Peripheral blood film; May-Grünwald-Giemsa-stained.
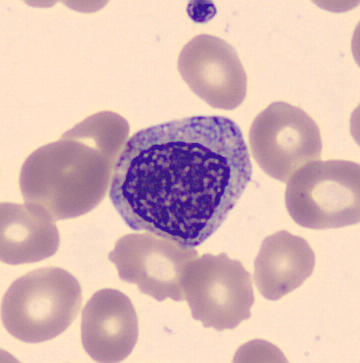The classification is myelocyte.